Bone marrow smear.
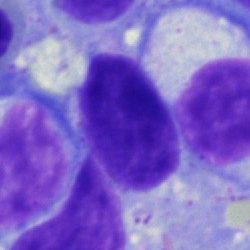 Cell at the center identified as an artifact.